Bone marrow smear; MGG-stained.
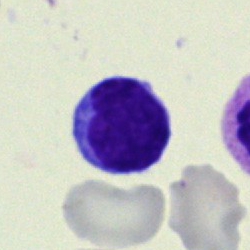
Cell at the center identified as a lymphocyte.